Bone marrow aspirate smear: 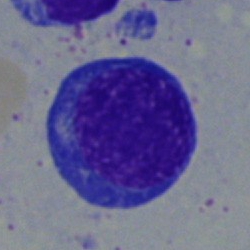This is a nucleated red cell.